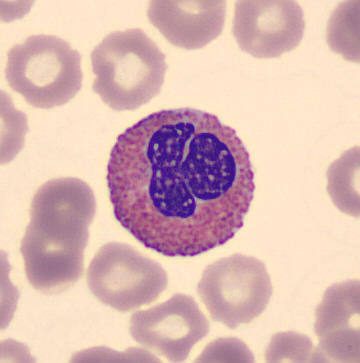 Morphology → eosinophilic granulocyte.